Brightfield, 40× oil-immersion objective; Pappenheim-stained; bone marrow smear:
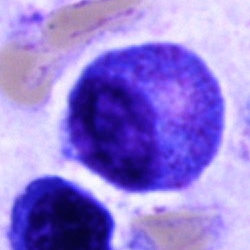Q: What type of cell is this?
A: It is a promyelocyte.